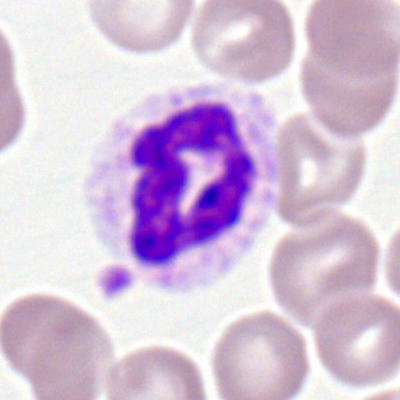 Classification — polymorphonuclear neutrophil.